Bone marrow smear.
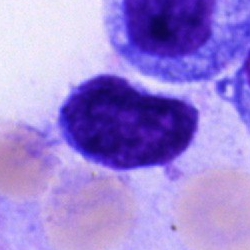 Blast.